Bone marrow smear
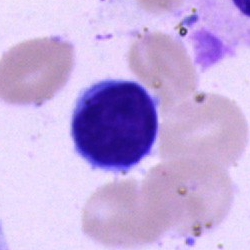 {"cell_type": "lymphocyte"}